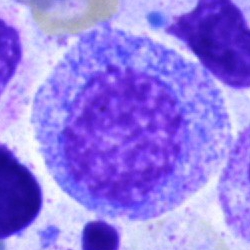
Classification = promyelocyte.